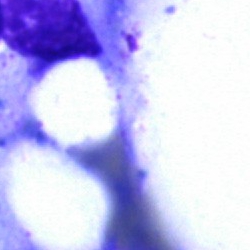 Specimen: bone marrow aspirate smear.
Classification: artefact.